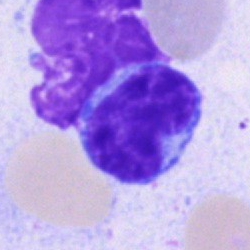
Bone marrow aspirate smear, cell at the center — lymphocyte.